Bone marrow smear. Single-cell crop:
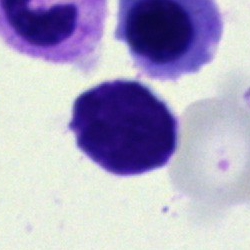Specimen: bone marrow aspirate smear.
Cell: lymphocyte.
Lineage: lymphoid.